250×250 px. Bone marrow aspirate smear: 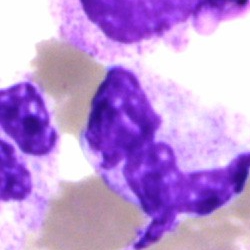Classification = polymorphonuclear neutrophil.